Bone marrow smear:
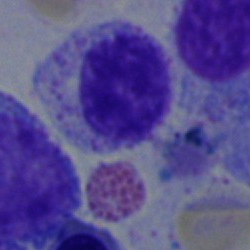
Impression — myelocyte.